Peripheral blood film; image size 400×400
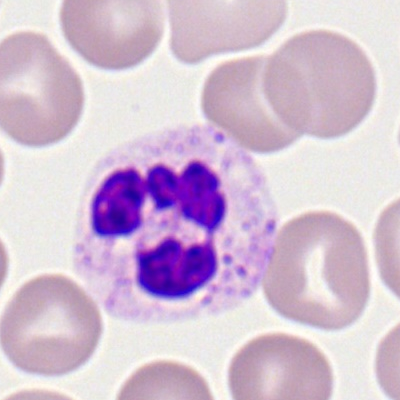

Specimen: peripheral blood smear.
Cell type: polymorphonuclear neutrophil.
Lineage: myeloid.